Bone marrow smear; 250 by 250 pixels.
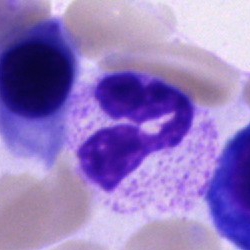
Q: What type of cell is this?
A: It is a segmented neutrophil.